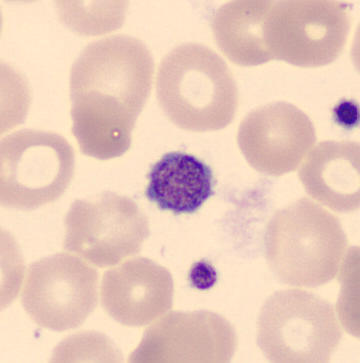 Q: What is this?
A: This is a platelet.
Acquisition: CellaVision DM96. May-Grünwald-Giemsa-stained. Peripheral blood smear.